Bone marrow smear — 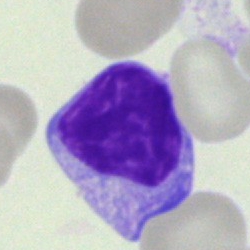 Impression — lymphocyte.